Bone marrow aspirate smear. Pappenheim-stained.
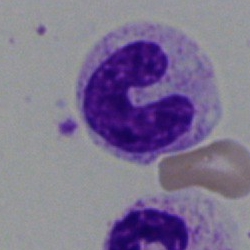Showing a neutrophil (band).